Bone marrow aspirate smear · single-cell crop.
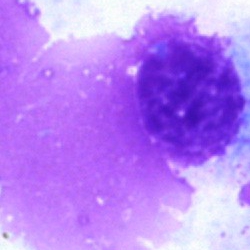Classification — artifact.